Bone marrow smear.
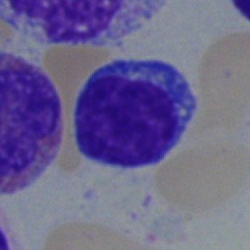 Cell type: lymphocyte.